Bone marrow aspirate smear — 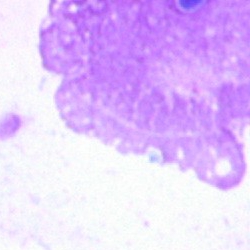 An artefact.